Bone marrow aspirate smear: 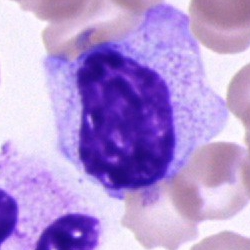

Classification: unidentifiable cell.